Bone marrow aspirate smear.
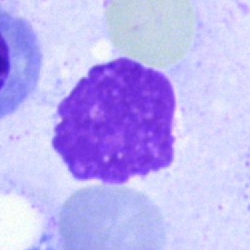

The cell shown is an artifact.